Bone marrow smear · brightfield, 40× oil-immersion objective: 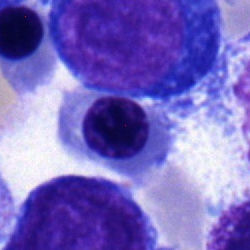 The cell is erythroblast.